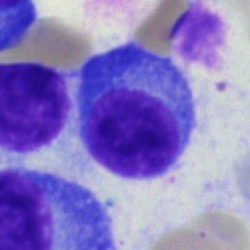 Specimen: bone marrow smear.
Cell type: plasmacyte.